May-Grünwald-Giemsa stain; bone marrow aspirate smear:
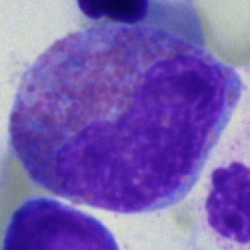Showing an eosinophilic granulocyte.